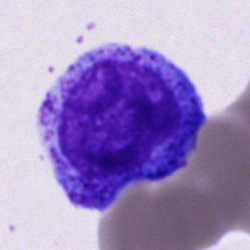Classification — promyelocyte.